250×250. Bone marrow aspirate smear — 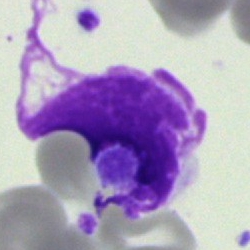Morphological class: artifact.